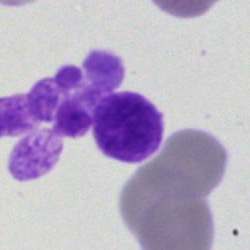 Showing an artefact.